Cell of interest centered in the field; bone marrow smear.
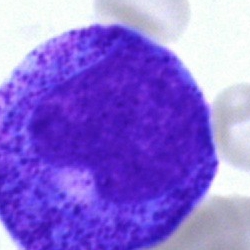

Morphology consistent with a promyelocyte.